Bone marrow aspirate smear — 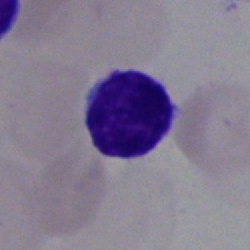Cell type = lymphocyte.